MGG-stained; 40× oil immersion; bone marrow smear
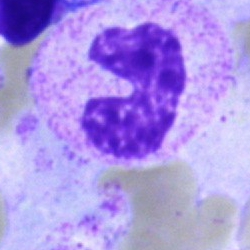Impression — band-form neutrophil.